Bone marrow aspirate smear · cropped around one cell:
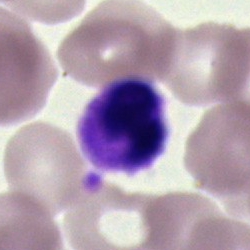
Q: What is shown here?
A: It is an artefact.